250×250; bone marrow aspirate smear:
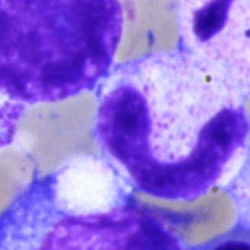 {"cell_type": "band neutrophil", "lineage": "myeloid"}